Peripheral blood film. 100× oil immersion
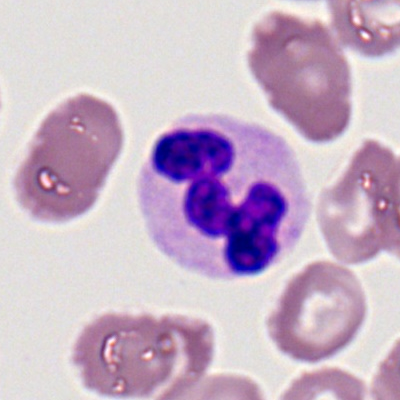

{"cell_type": "polymorphonuclear neutrophil"}